Bone marrow smear: 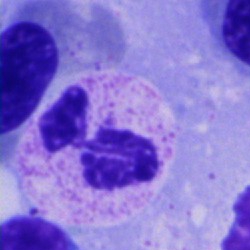

Cell at the center identified as a neutrophil (segmented).